250×250. Bone marrow smear. 40× oil immersion — 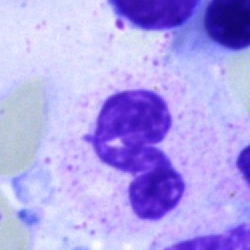

Morphological class: neutrophil (segmented).